Bone marrow aspirate smear. Pappenheim-stained. Cropped around one cell.
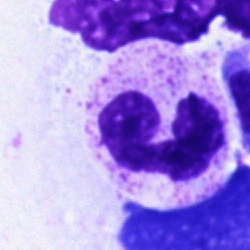 Cell — segmented neutrophil.